Bone marrow smear — 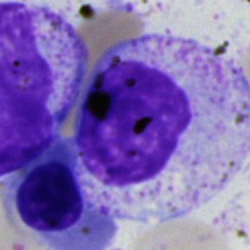Morphological class = metamyelocyte.